100× oil immersion, 14.14 px/µm; peripheral blood film
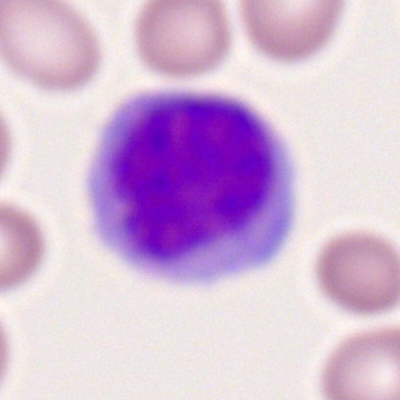

Morphology → monocyte.